Bone marrow smear; 250 by 250 pixels:
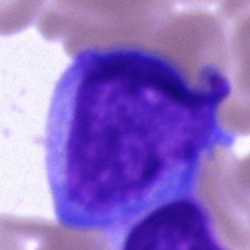Q: What cell is this?
A: This is a blast cell.